Pappenheim-stained · bone marrow smear.
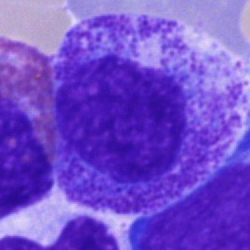

The cell shown is a progranulocyte.